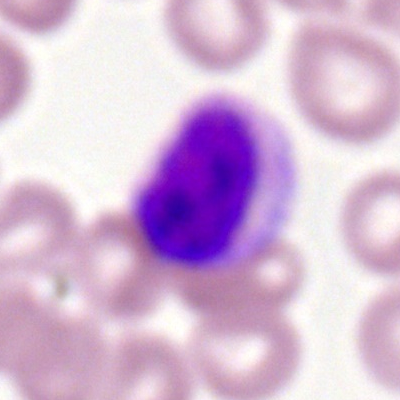 Cell at the center identified as a lymphocyte.